Pappenheim-stained; bone marrow aspirate smear; single-cell crop — 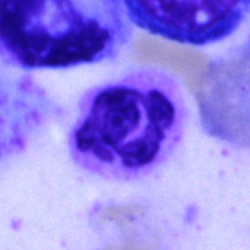Morphology consistent with a segmented neutrophil.